Peripheral blood film
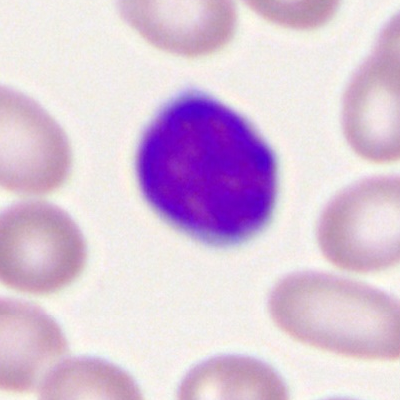 This is a typical lymphocyte.